Romanowsky-stained; peripheral blood smear; 400 by 400 pixels:
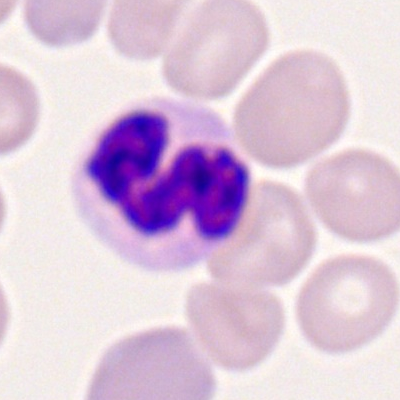
Showing a neutrophil (segmented).